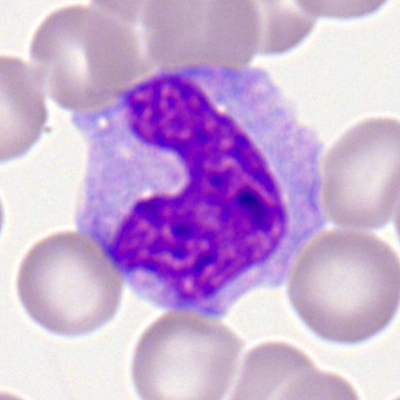

Specimen: peripheral blood smear.
Morphological class: monocyte.